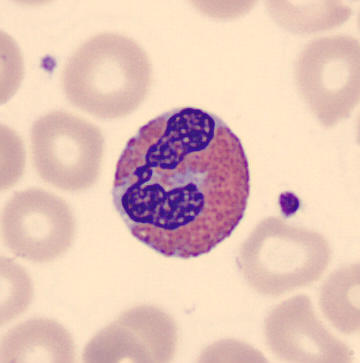 Peripheral blood film.

Classification = eosinophilic granulocyte.